Bone marrow smear: 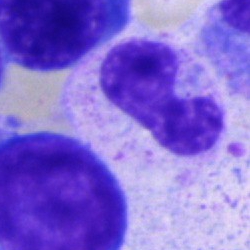Showing a band-form neutrophil.